Bone marrow aspirate smear — 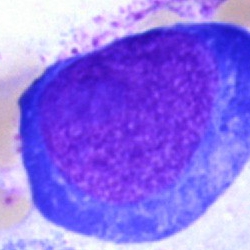

Q: What is shown here?
A: This is a normoblast.